Peripheral blood film: 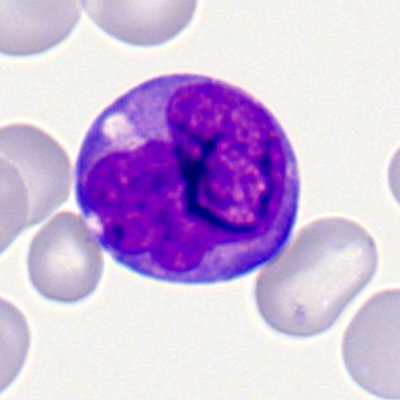Specimen: peripheral blood film.
Cell: myeloid blast.